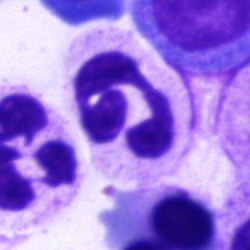Q: What cell is this?
A: Neutrophil (segmented).